Cell of interest centered in the field · bone marrow aspirate smear · 40× objective, oil immersion: 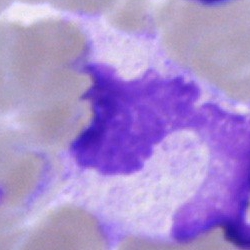 Morphology consistent with an artifact.